Bone marrow aspirate smear:
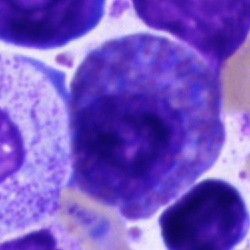 This is an eosinophil.